Bone marrow aspirate smear. 40× oil immersion.
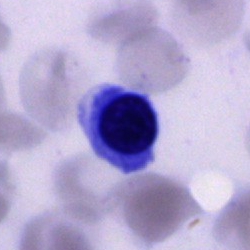Morphological class = unidentifiable cell.